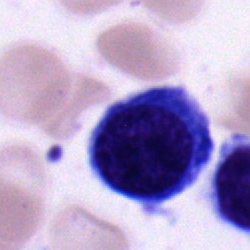

A nucleated red cell.